Bone marrow aspirate smear
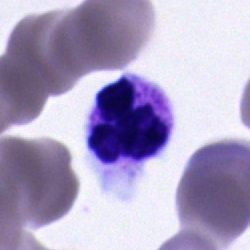

The cell shown is a polymorphonuclear neutrophil.